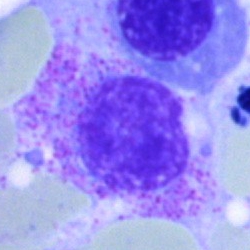

Q: What cell is this?
A: It is a myelocyte.